Bone marrow aspirate smear: 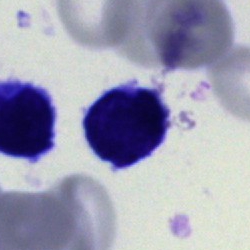

Cell type — blast cell.